Bone marrow smear: 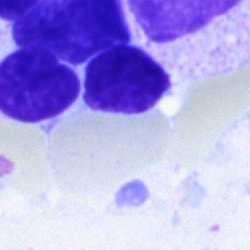
Morphological class — artifact.